Brightfield, 40× oil-immersion objective; 250×250 px; bone marrow smear: 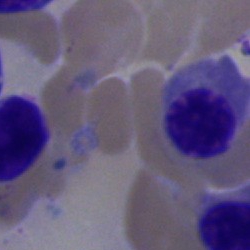 Q: What type of cell is this?
A: This is a nucleated red blood cell.